Romanowsky-type stain · peripheral blood smear.
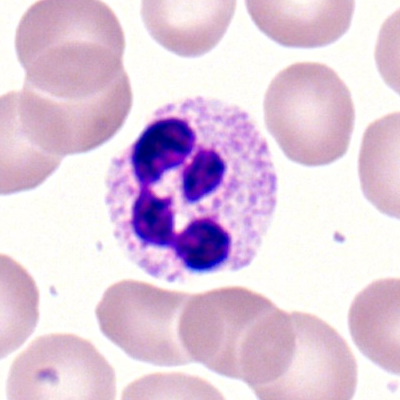 Impression → polymorphonuclear neutrophil.